Bone marrow aspirate smear:
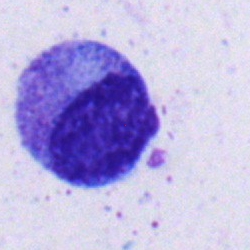 Showing a myelocyte.